250 by 250 pixels · 40× oil immersion · bone marrow smear:
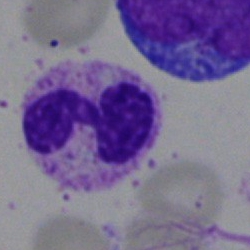

This is a segmented neutrophil.